Pappenheim-stained. Bone marrow smear — 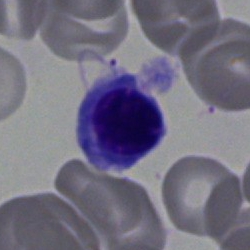 Normoblast.